Cell of interest centered in the field; bone marrow aspirate smear — 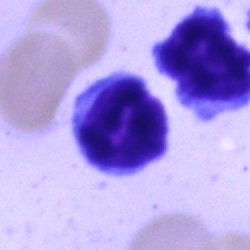
Classification — lymphocyte.